Bone marrow aspirate smear:
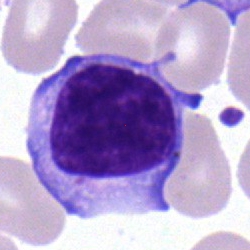

Q: Identify the cell.
A: A lymphocyte.